May-Grünwald-Giemsa/Pappenheim stain. Bone marrow smear: 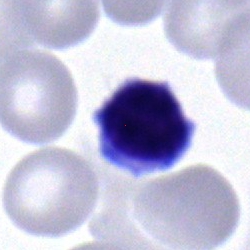

Cell at the center identified as a lymphocyte.